Bone marrow aspirate smear · brightfield, 40× oil-immersion objective: 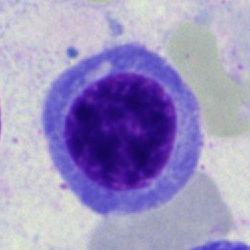

This is an erythroblast.